Pappenheim-stained · bone marrow smear
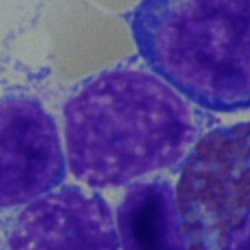
Morphology consistent with a blast.